Peripheral blood smear: 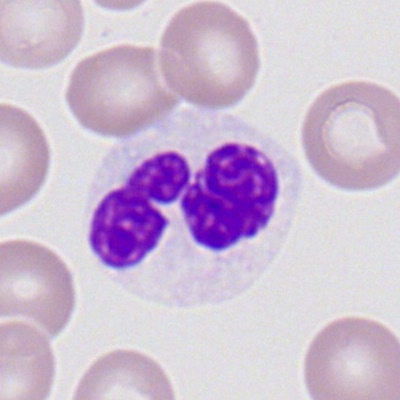Specimen: peripheral blood smear.
Cell type: neutrophil (segmented).